Peripheral blood smear — 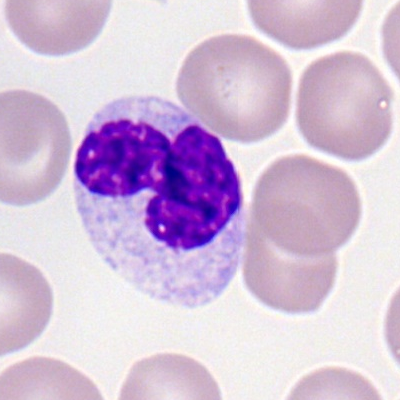
Classification = monocyte.